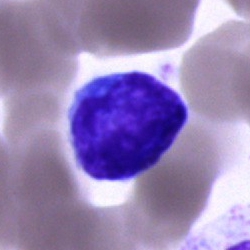

Q: What is the morphological classification of this cell?
A: Lymphocyte.